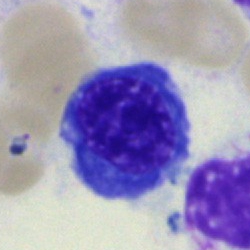 The cell shown is a normoblast.